Peripheral blood film
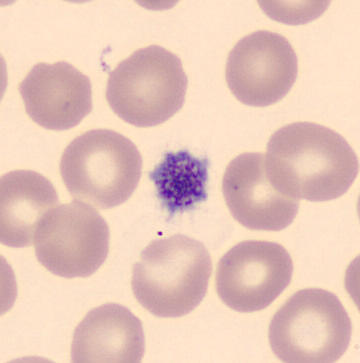Q: What is shown here?
A: A platelet (thrombocyte).